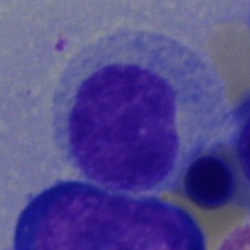 Classification: myelocyte.